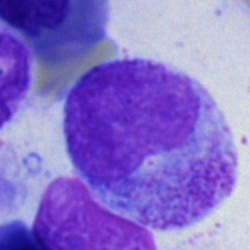
Morphology — metamyelocyte.